Bone marrow aspirate smear · 40× objective, oil immersion · 250×250 px — 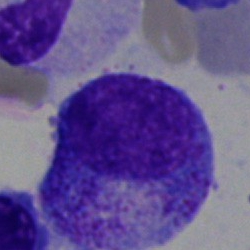{"cell_type": "progranulocyte"}